Bone marrow smear — 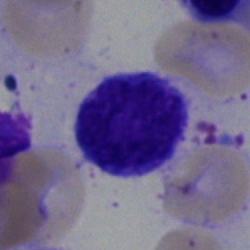A lymphocyte.